250×250 px. Bone marrow smear.
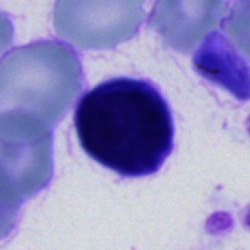 Showing an unidentifiable cell.